Bone marrow aspirate smear.
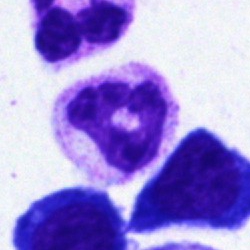This is a polymorphonuclear neutrophil.